Romanowsky stain; cropped around one cell; peripheral blood smear.
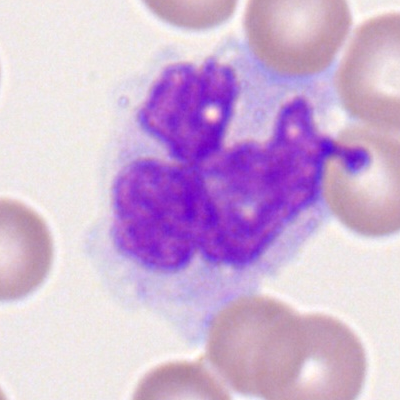

Monocyte.